Bone marrow smear:
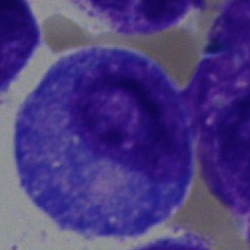 A progranulocyte.